Bone marrow aspirate smear; Pappenheim-stained: 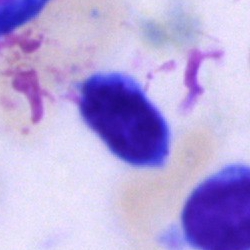Cell type = lymphocyte.